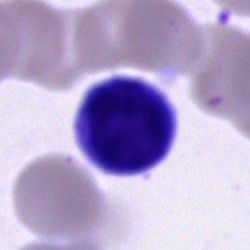 Cell at the center identified as a lymphocyte.